Bone marrow smear · field centered on one cell — 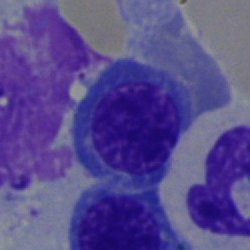 Morphological class: nucleated red cell.